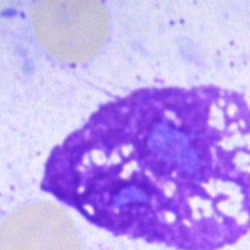 Bone marrow aspirate smear, cell at the center — artefact.